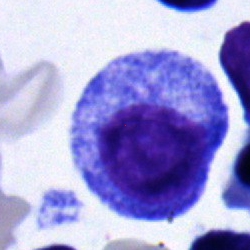

{"cell_type": "promyelocyte"}